Bone marrow smear — 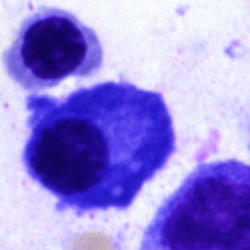Morphology → plasma cell.